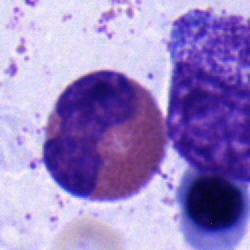
Specimen: bone marrow smear.
Morphological class: eosinophilic granulocyte.
Lineage: myeloid.